Bone marrow aspirate smear:
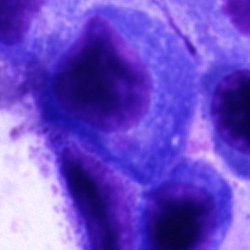
Morphology consistent with a plasmacyte.